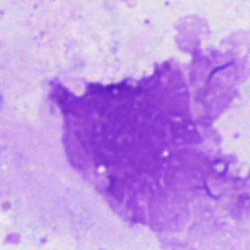 Q: What is shown here?
A: Artefact.